40× oil immersion; bone marrow aspirate smear
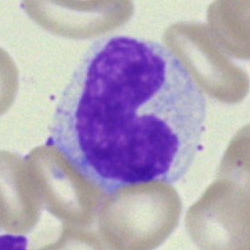

Classification: band-form neutrophil.